Bone marrow smear:
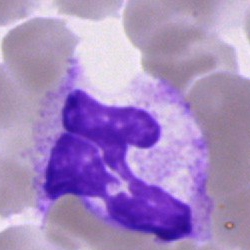

Polymorphonuclear neutrophil.